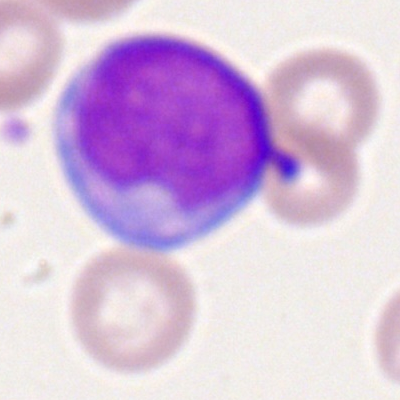 Morphological class = myeloid blast.